Bone marrow aspirate smear — 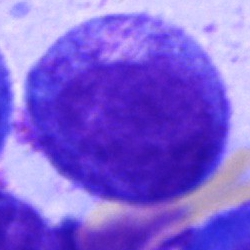
This is a progranulocyte.